Peripheral blood smear; MGG stain; imaged on a CellaVision DM96 analyser:
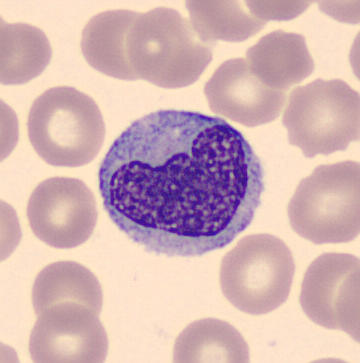The cell shown is a monocyte.